Bone marrow smear
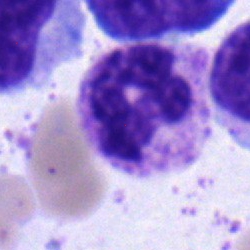
The cell shown is a segmented neutrophil.